Peripheral blood film — 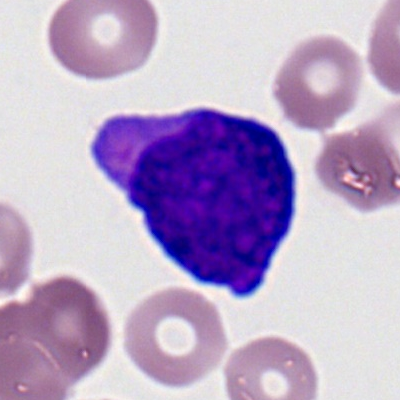 Q: Identify the cell.
A: A myeloblast.